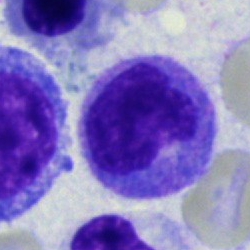

Cell: monocyte.